Bone marrow aspirate smear. May-Grünwald-Giemsa/Pappenheim stain:
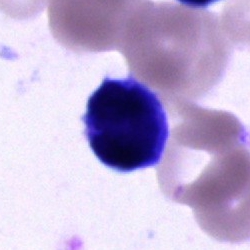
Specimen: bone marrow smear.
Cell: unidentifiable cell.